250 by 250 pixels · MGG-stained · bone marrow aspirate smear — 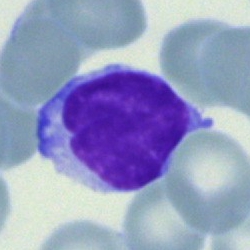 Classification — lymphocyte.